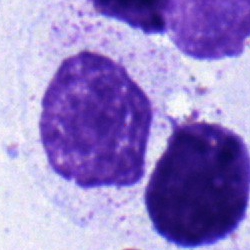

Q: Which cell type is shown here?
A: Myelocyte.